Bone marrow aspirate smear · field centered on one cell · May-Grünwald-Giemsa/Pappenheim stain.
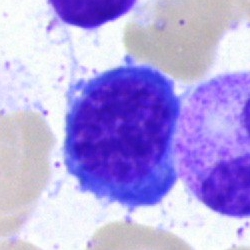 A nucleated red cell.